Bone marrow smear: 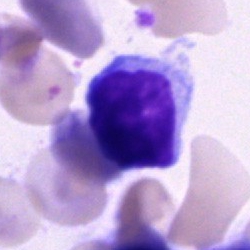

Showing a lymphocyte.